Bone marrow aspirate smear · 250 by 250 pixels: 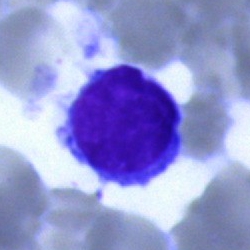Q: Which cell type is shown here?
A: A lymphocyte.